Bone marrow smear; May-Grünwald-Giemsa stain; brightfield microscopy, 40× oil immersion — 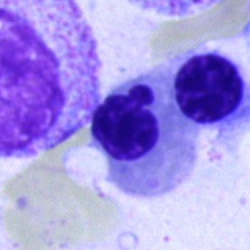

Specimen: bone marrow aspirate smear.
Cell: erythroblast.
Lineage: erythroid.